Bone marrow smear: 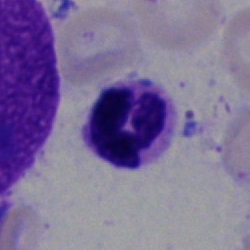

The cell shown is a neutrophil (segmented).